Bone marrow smear · 40× oil immersion: 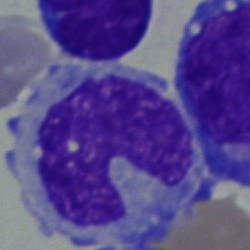Cell at the center identified as a monocyte.